Bone marrow smear. 250×250.
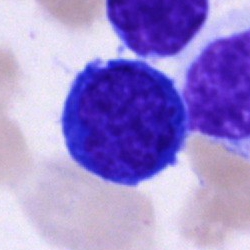 Morphological class: nucleated red blood cell.